Bone marrow smear. Field centered on one cell.
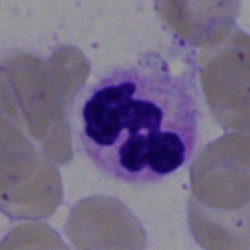Segmented neutrophil.